Bone marrow smear:
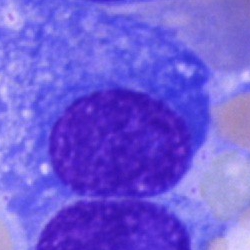Impression — plasma cell.